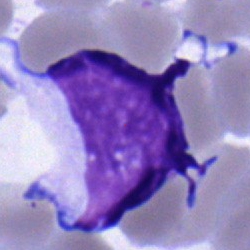
Specimen: bone marrow smear.
Morphological class: lymphocyte.